Bone marrow smear:
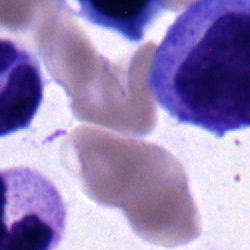 Q: What is shown here?
A: This is a nucleated red blood cell.